May-Grünwald-Giemsa stain; bone marrow smear:
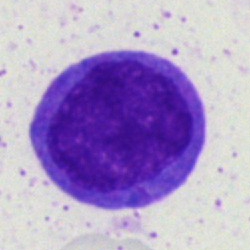
Q: What is shown here?
A: It is a blast cell.